Peripheral blood smear. 100× oil immersion.
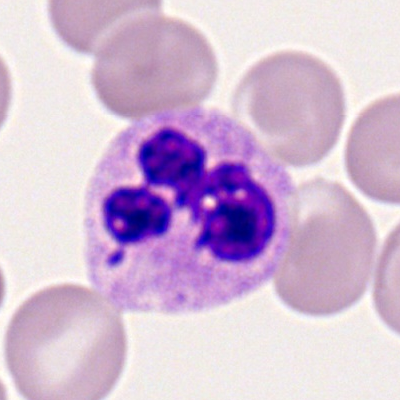

Segmented neutrophil.